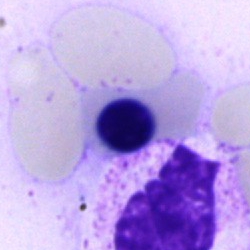
Specimen: bone marrow smear.
Morphological class: nucleated red blood cell.